Bone marrow aspirate smear.
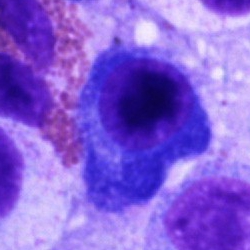 Impression → plasma cell.